Bone marrow aspirate smear
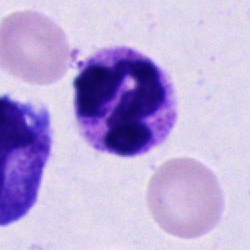 Specimen: bone marrow aspirate smear.
Cell type: polymorphonuclear neutrophil.
Lineage: myeloid.